Bone marrow smear · 40× oil immersion — 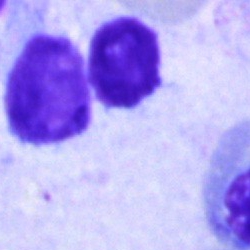
Impression — artefact.